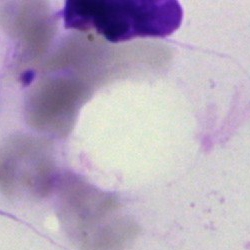 Cell — artefact.